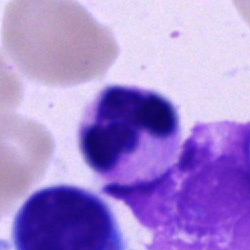The morphological class is polymorphonuclear neutrophil.